Pappenheim-stained; bone marrow aspirate smear; 40× objective, oil immersion
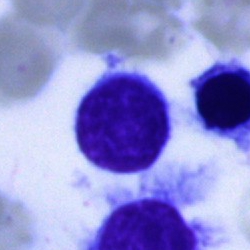
Morphology consistent with a lymphocyte.